Bone marrow smear · May-Grünwald-Giemsa stain:
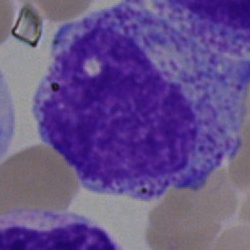A progranulocyte.